Field centered on one cell; peripheral blood smear; 400×400: 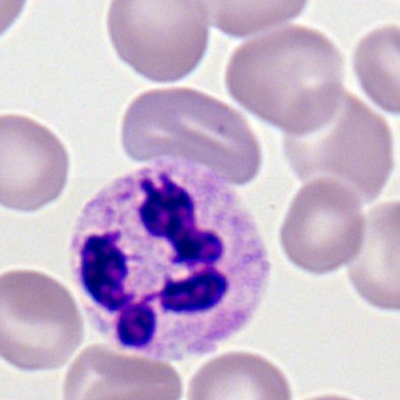Cell type — neutrophil (segmented).